Bone marrow aspirate smear
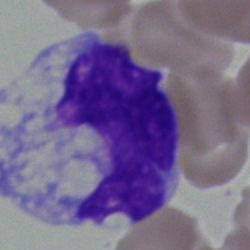 Classification — monocyte.